May-Grünwald-Giemsa/Pappenheim stain · brightfield, 40× oil-immersion objective · bone marrow smear:
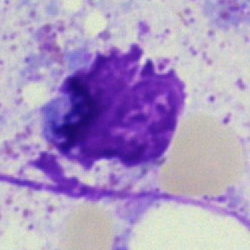An artefact.